250×250 · May-Grünwald-Giemsa stain · bone marrow smear.
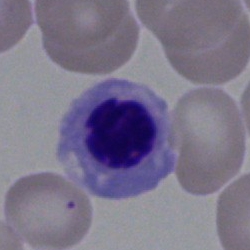Impression — erythroblast.